Single-cell crop. Bone marrow aspirate smear. May-Grünwald-Giemsa/Pappenheim stain.
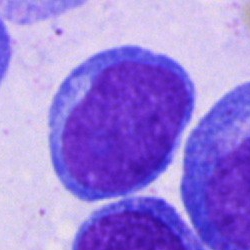Blast.